Peripheral blood film · M8 digital microscope (Precipoint), 100× oil immersion — 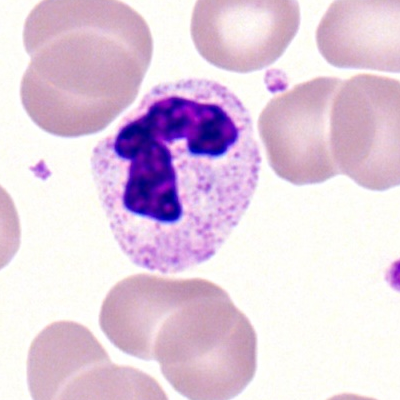 Cell at the center identified as a polymorphonuclear neutrophil.